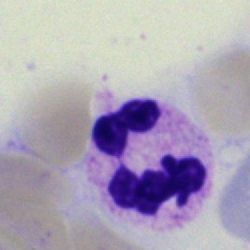Specimen: bone marrow aspirate smear.
Cell type: polymorphonuclear neutrophil.